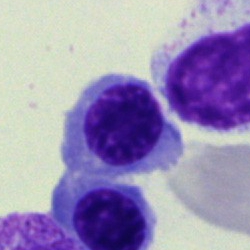The classification is normoblast.